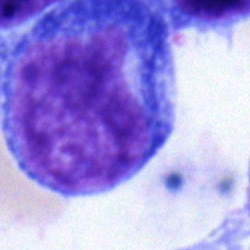Proerythroblast.